Bone marrow aspirate smear:
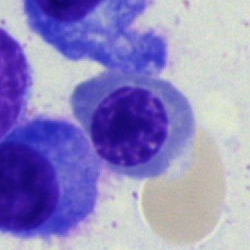

Morphological class: nucleated red blood cell.